Bone marrow smear
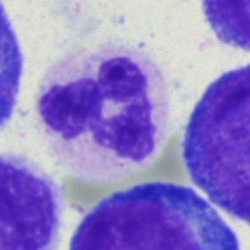Neutrophil (segmented).